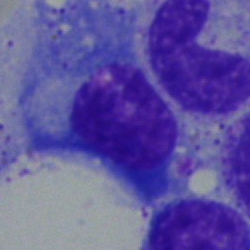 Q: What cell is this?
A: Plasma cell.